Bone marrow aspirate smear
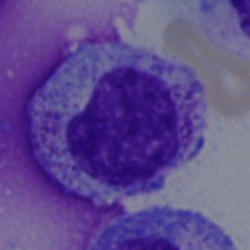 Cell at the center identified as a myelocyte.